Bone marrow aspirate smear. 250×250 px — 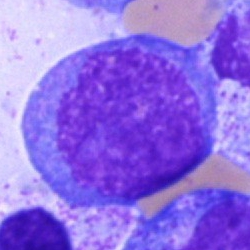 Morphology — blast.